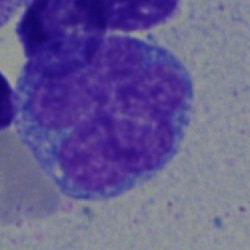
Q: What type of cell is this?
A: Blast.